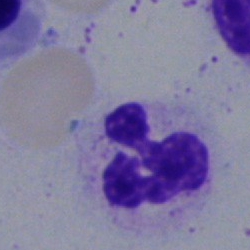

Q: What cell is this?
A: It is a neutrophil (segmented).